Bone marrow smear
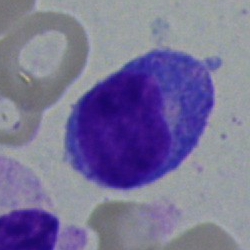

The classification is blast.